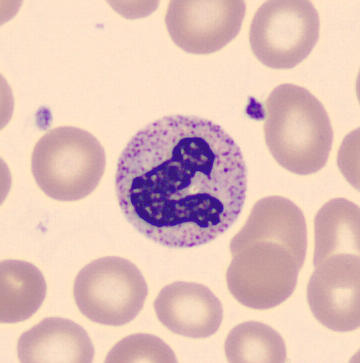Morphology consistent with a band neutrophil.

Acquisition: Peripheral blood smear. 360×363.